Bone marrow aspirate smear
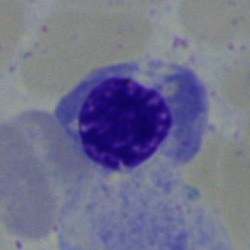 Q: What is the morphological classification of this cell?
A: This is a normoblast.